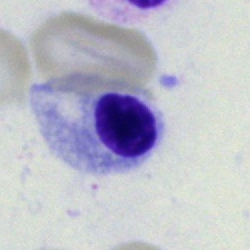The morphological class is normoblast.